Brightfield microscopy, 40× oil immersion. Bone marrow smear. Image size 250×250.
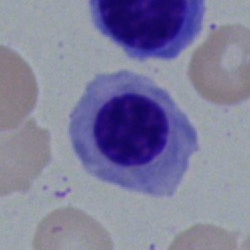 A normoblast.